Bone marrow aspirate smear:
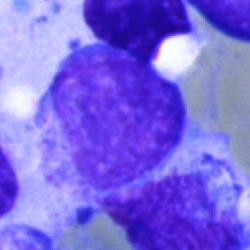Q: What is the morphological classification of this cell?
A: It is an unidentifiable cell.